250×250. May-Grünwald-Giemsa/Pappenheim stain. Bone marrow smear — 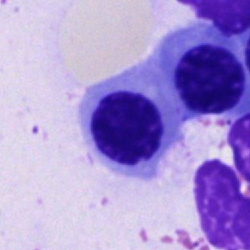Morphology — normoblast.